Bone marrow aspirate smear
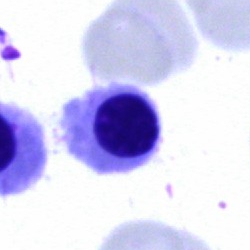

This is a nucleated red blood cell.